Bone marrow aspirate smear.
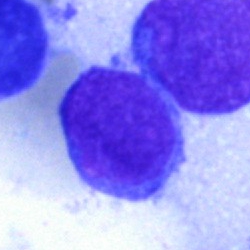 Q: Which cell type is shown here?
A: It is a blast cell.